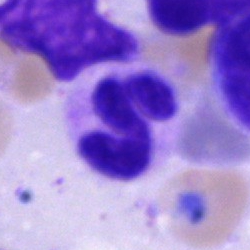 Impression — segmented neutrophil.